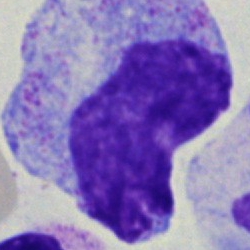

Morphology → promyelocyte.